Bone marrow aspirate smear — 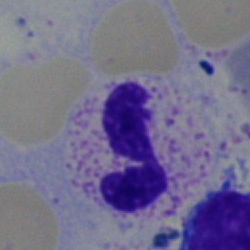

The cell shown is a segmented neutrophil.